Peripheral blood smear
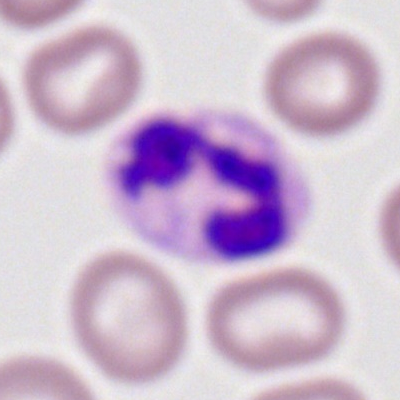
Morphology consistent with a neutrophil (segmented).